Bone marrow smear: 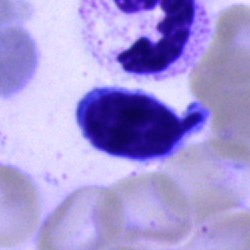Morphology consistent with a lymphocyte.